Bone marrow smear
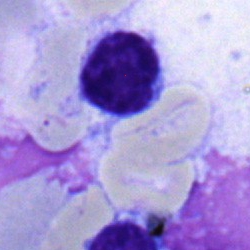

Morphology → lymphocyte.